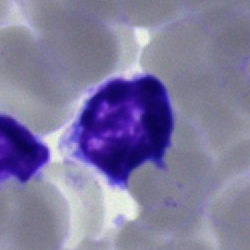 Q: What cell is this?
A: Lymphocyte.